Bone marrow aspirate smear. Brightfield, 40× oil-immersion objective — 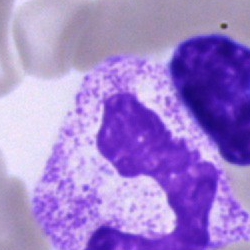 Specimen: bone marrow smear.
Morphological class: unidentifiable cell.